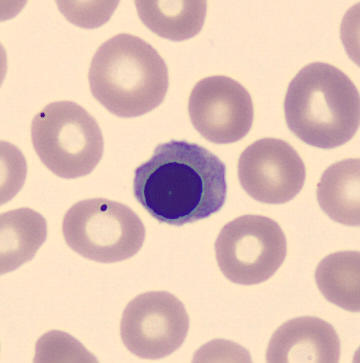

This is a nucleated red blood cell.